Bone marrow aspirate smear:
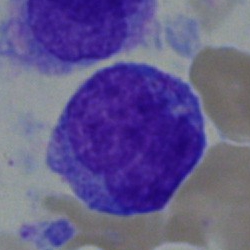

Morphological class = blast cell.